Bone marrow smear. 40× objective, oil immersion. May-Grünwald-Giemsa/Pappenheim stain — 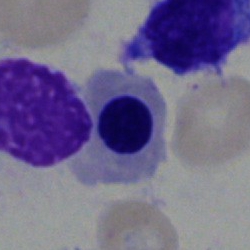Specimen: bone marrow aspirate smear.
Cell: nucleated red cell.
Lineage: erythroid.